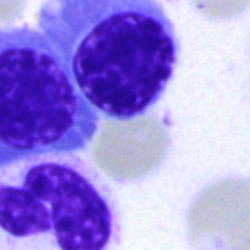 This is a normoblast.